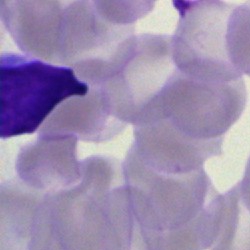An artefact.